Peripheral blood film — 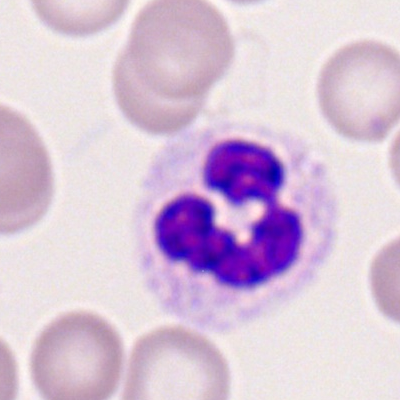
Cell at the center identified as a neutrophil (segmented).